Bone marrow smear — 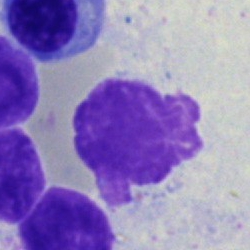
The cell shown is an artifact.